Field centered on one cell. Bone marrow aspirate smear.
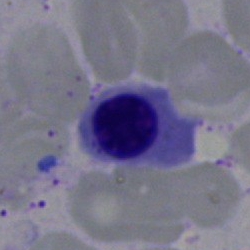

Morphology consistent with a nucleated red cell.